Image size 250×250; bone marrow aspirate smear
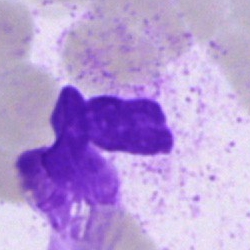Q: What is the morphological classification of this cell?
A: It is an unidentifiable cell.